Bone marrow aspirate smear · 250×250 px:
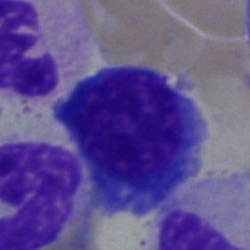
Q: What cell is this?
A: It is an erythroblast.